Brightfield microscopy, 40× oil immersion. Bone marrow aspirate smear:
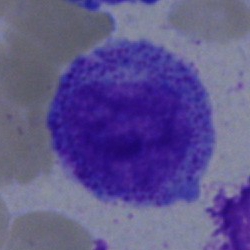

Cell type = myelocyte.